Bone marrow smear.
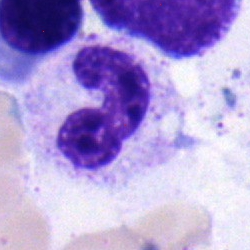Segmented neutrophil.